Bone marrow aspirate smear. May-Grünwald-Giemsa/Pappenheim stain: 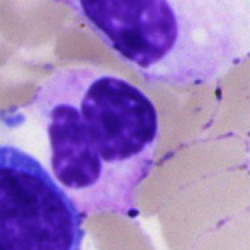
The cell type is segmented neutrophil.